Bone marrow aspirate smear: 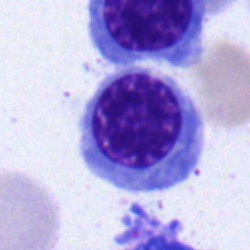
Morphology consistent with a nucleated red blood cell.